Bone marrow aspirate smear:
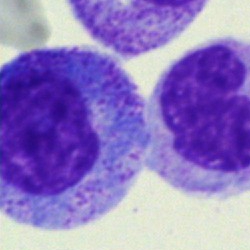

A progranulocyte.